Bone marrow smear:
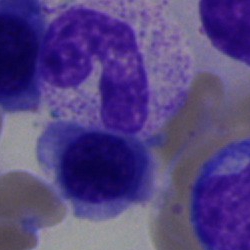 Morphology — nucleated red cell.